May-Grünwald-Giemsa stain · bone marrow smear:
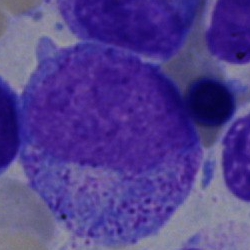

Cell at the center identified as a promyelocyte.